Bone marrow smear. Brightfield microscopy, 40× oil immersion.
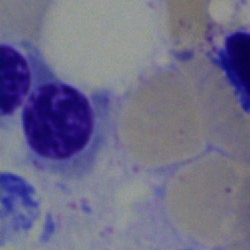
Morphology — nucleated red cell.